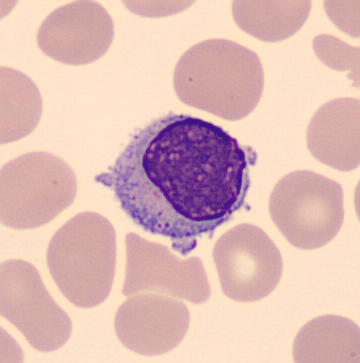 Peripheral blood film.

Cell type = lymphocyte.